Bone marrow smear.
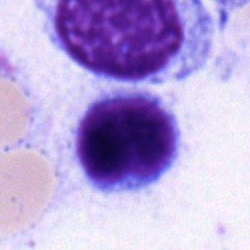

{"cell_type": "lymphocyte", "lineage": "lymphoid"}